Bone marrow smear. 250 by 250 pixels: 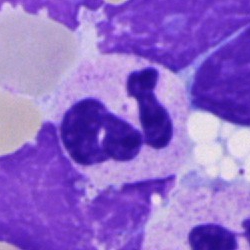
Morphological class = neutrophil (segmented).